Bone marrow aspirate smear; May-Grünwald-Giemsa/Pappenheim stain.
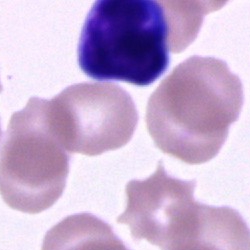Classification: unidentifiable cell.